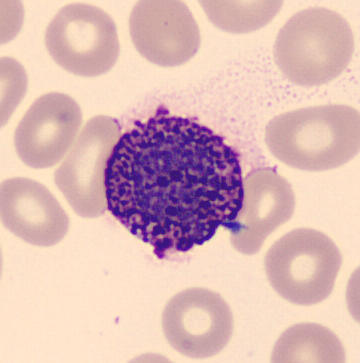

Identified as a basophil. Peripheral blood film.